Image size 250×250. Bone marrow aspirate smear
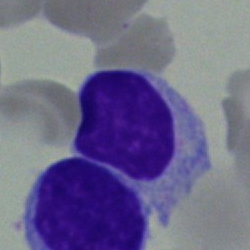Q: What is the morphological classification of this cell?
A: It is a lymphocyte.